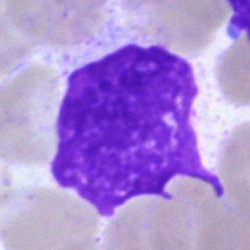Q: What is shown here?
A: It is an artefact.